Bone marrow smear:
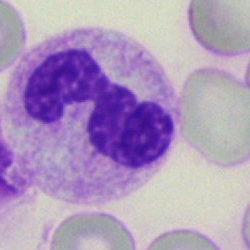 Morphology consistent with a segmented neutrophil.